Bone marrow smear. MGG-stained.
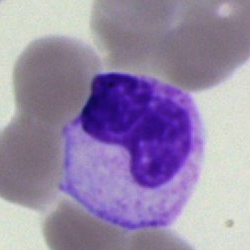

Showing a metamyelocyte.